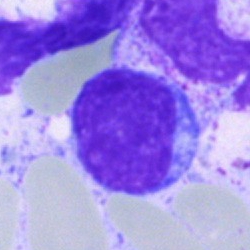
This is a lymphocyte.